Cropped around one cell · bone marrow aspirate smear:
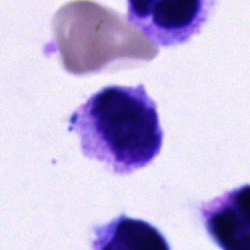
Q: Which cell type is shown here?
A: An unidentifiable cell.